40× objective, oil immersion; bone marrow aspirate smear — 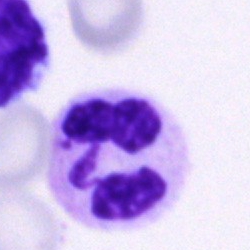 This is a polymorphonuclear neutrophil.